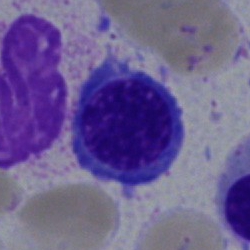{"cell_type": "nucleated red blood cell"}